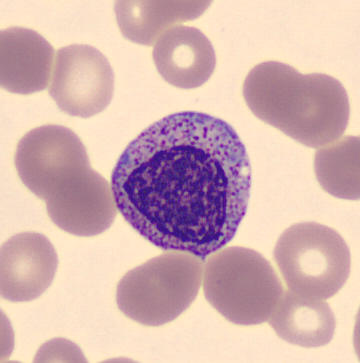Showing a myelocyte. Acquisition: Peripheral blood smear. Single-cell crop.